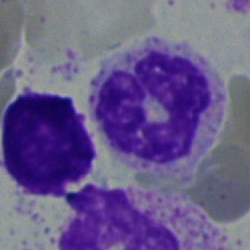Impression → band-form neutrophil.